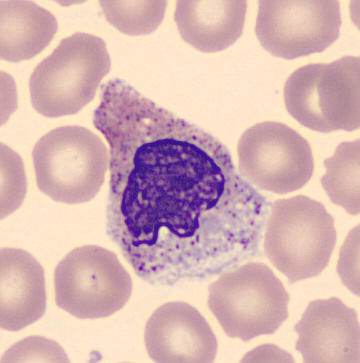 Q: What type of cell is this?
A: It is a myelocyte.